Bone marrow aspirate smear.
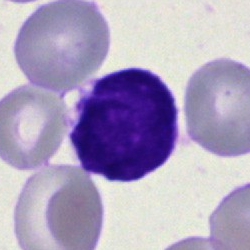

Morphology consistent with a lymphocyte.